Peripheral blood film — 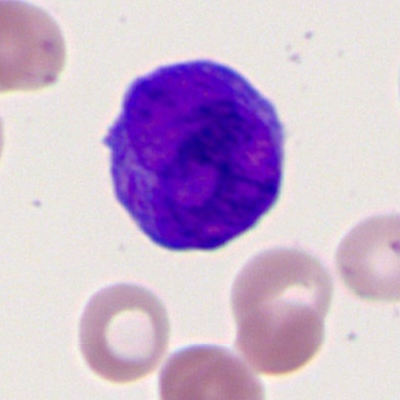
Q: What cell is this?
A: A progranulocyte.